Cropped around one cell; bone marrow aspirate smear: 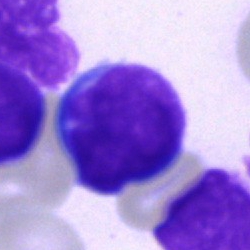

Morphology → blast.